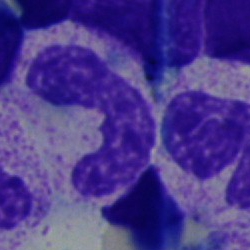
Morphology → band-form neutrophil.